Bone marrow smear · 250 by 250 pixels:
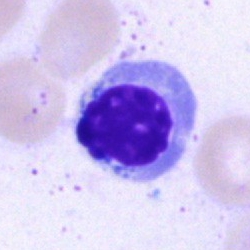Cell type: nucleated red blood cell.